250×250. Bone marrow smear — 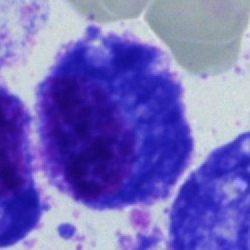

Showing a plasma cell.